Bone marrow aspirate smear.
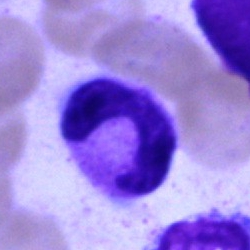 Morphological class — polymorphonuclear neutrophil.